Peripheral blood smear — 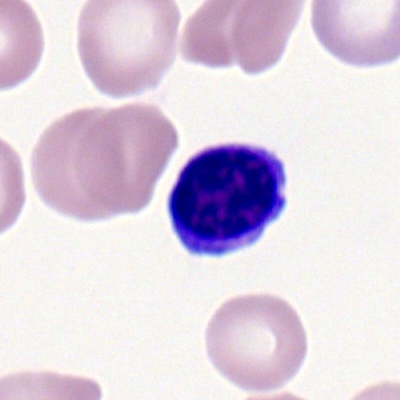Specimen: peripheral blood film.
Classification: typical lymphocyte.